Bone marrow aspirate smear:
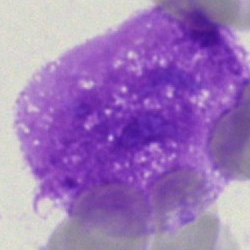 Q: What is shown here?
A: Artefact.